Brightfield, 40× oil-immersion objective. 250×250 px. Bone marrow aspirate smear.
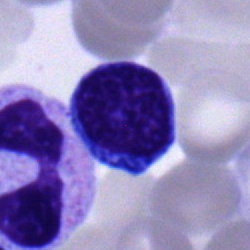 Cell: lymphocyte.